Brightfield, 40× oil-immersion objective. Bone marrow smear. MGG-stained:
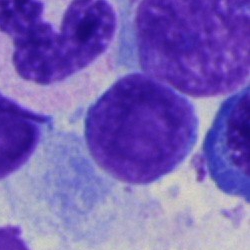Cell at the center identified as an artefact.